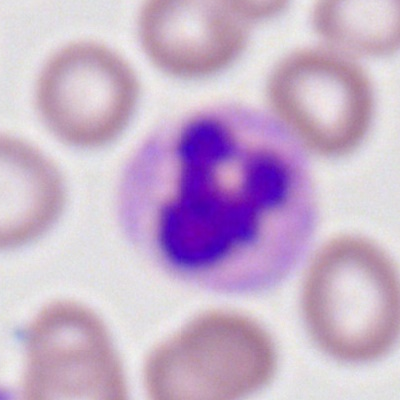
Single-cell crop from a peripheral blood smear: neutrophil (segmented).